Bone marrow aspirate smear; May-Grünwald-Giemsa stain:
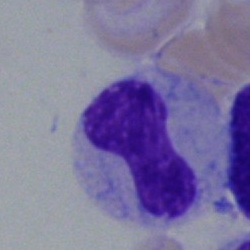
The cell shown is a neutrophil (band).